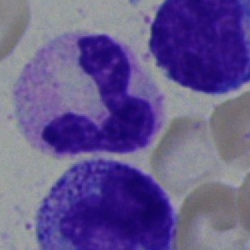 Cell — neutrophil (segmented).